Peripheral blood smear; cell of interest centered in the field — 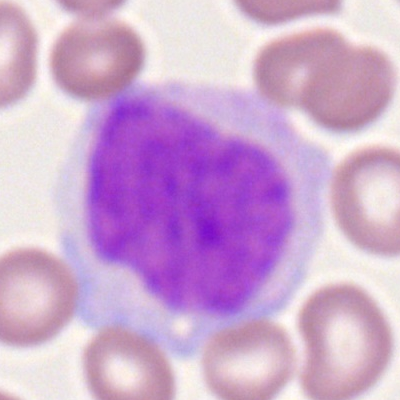

Morphology consistent with a monocyte.